Brightfield microscopy, 40× oil immersion · bone marrow aspirate smear
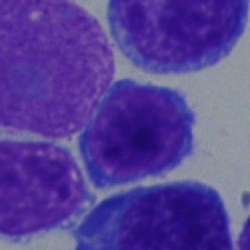 {"cell_type": "lymphocyte"}